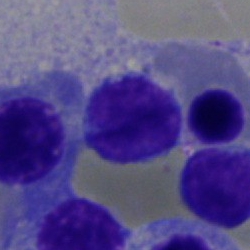

This is a lymphocyte.